May Grünwald-Giemsa stain · peripheral blood smear · automated cell imaging (CellaVision DM96):
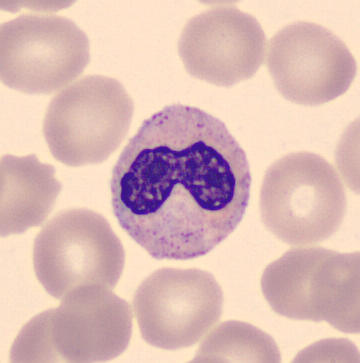Morphology consistent with a band-form neutrophil.